Bone marrow aspirate smear:
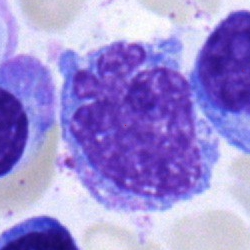 Specimen: bone marrow smear.
Morphological class: monocyte.
Lineage: myeloid.